250 by 250 pixels · bone marrow aspirate smear · Pappenheim-stained.
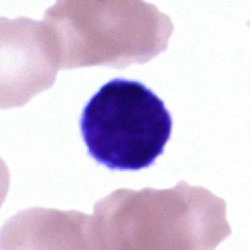

Morphology → lymphocyte.